Peripheral blood film.
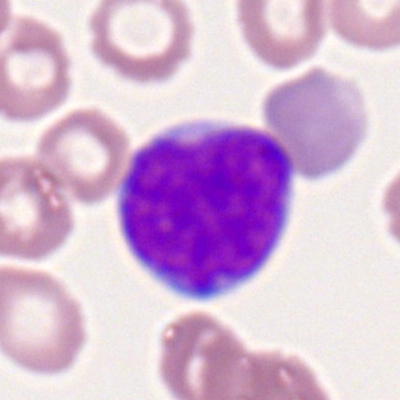
Classification = myeloid blast.